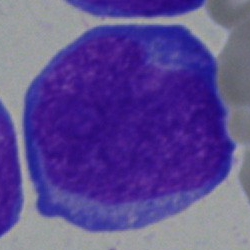Bone marrow aspirate smear, cell at the center — blast.